Bone marrow aspirate smear:
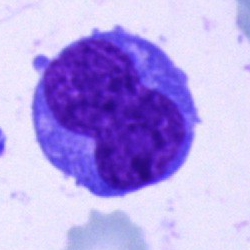 Morphology consistent with a blast cell.